Romanowsky stain · field centered on one cell · peripheral blood film
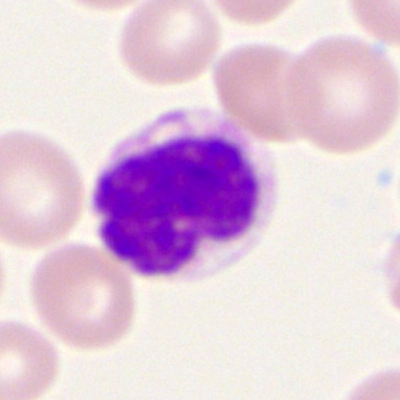
{"cell_type": "basophilic granulocyte", "lineage": "myeloid"}